Field centered on one cell · brightfield microscopy, 40× oil immersion · bone marrow smear
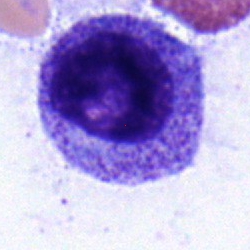
Myelocyte.